Bone marrow aspirate smear
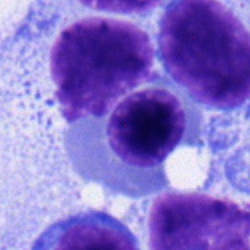 This is a nucleated red blood cell.